Bone marrow aspirate smear
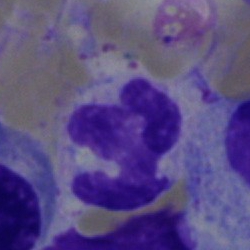Q: What is shown here?
A: Polymorphonuclear neutrophil.